250×250. Bone marrow smear: 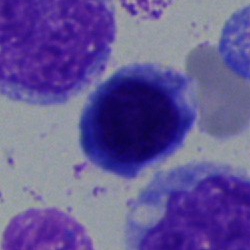

This is a nucleated red cell.